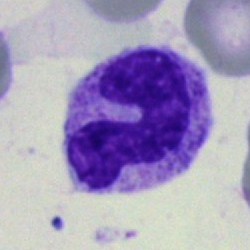The cell shown is a band-form neutrophil.